Bone marrow smear; cell of interest centered in the field; May-Grünwald-Giemsa stain:
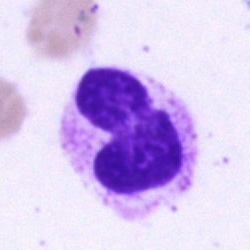

Specimen: bone marrow aspirate smear.
Classification: neutrophil (segmented).
Lineage: myeloid.